Single-cell crop · Pappenheim-stained · bone marrow smear — 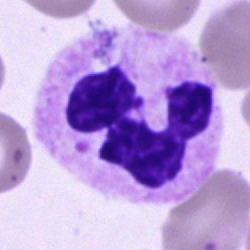
Specimen: bone marrow aspirate smear.
Classification: segmented neutrophil.